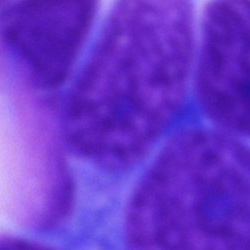Bone marrow aspirate smear, cell at the center — artefact.